Field centered on one cell · bone marrow smear
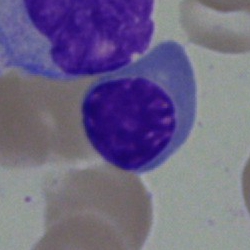Cell at the center identified as an erythroblast.